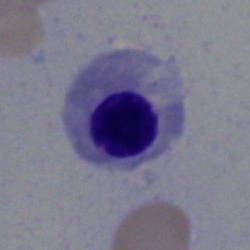 Cell: nucleated red cell.